Bone marrow aspirate smear. 40× objective, oil immersion
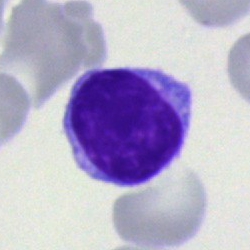Q: What cell is this?
A: It is a lymphocyte.